Bone marrow aspirate smear · Pappenheim-stained:
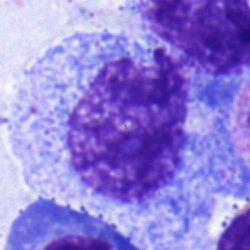
Cell — promyelocyte.